Bone marrow aspirate smear:
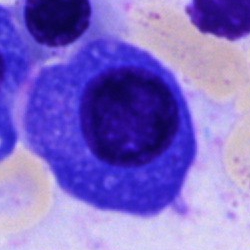Morphology → plasma cell.